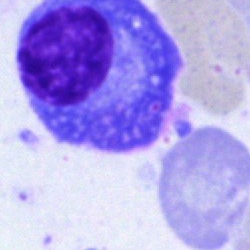Q: Identify the cell.
A: A plasma cell.